Bone marrow aspirate smear
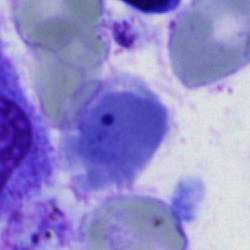Q: What is shown here?
A: Artefact.